Bone marrow aspirate smear
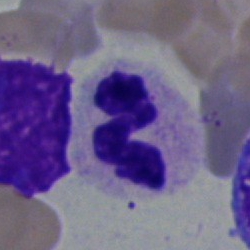The cell shown is a neutrophil (segmented).